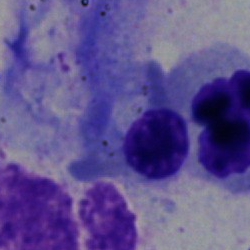 Impression → erythroblast.